Bone marrow aspirate smear · 40× objective, oil immersion:
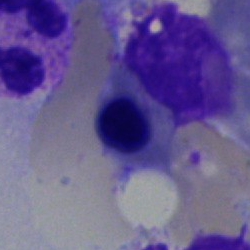

A nucleated red blood cell.